Bone marrow aspirate smear. Cell of interest centered in the field
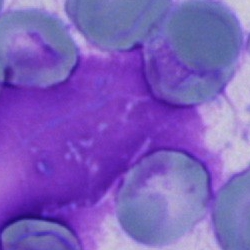
The cell shown is an artifact.